Bone marrow aspirate smear · 40× oil immersion.
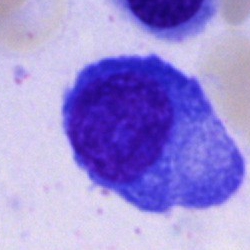 Classification: plasmacyte.